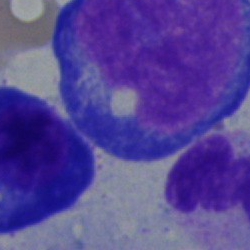

{"cell_type": "pronormoblast", "lineage": "erythroid"}